Bone marrow smear — 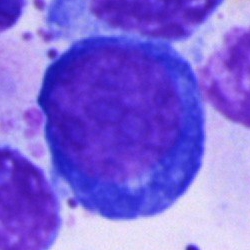

The cell shown is a pronormoblast.